250×250 · bone marrow aspirate smear · cell of interest centered in the field: 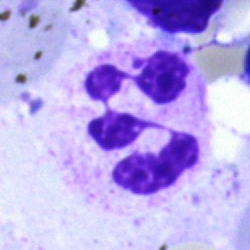 Impression — neutrophil (segmented).